Bone marrow smear — 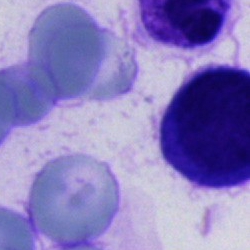Cell type: unidentifiable cell.